Bone marrow smear
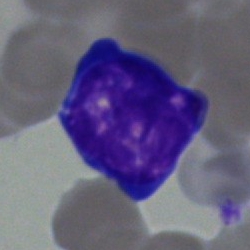Blast.